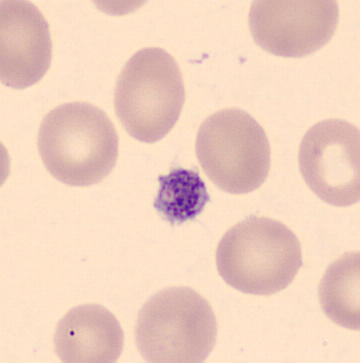Morphology consistent with a platelet (thrombocyte). Image: Peripheral blood film.